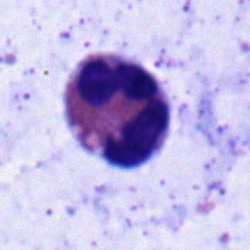

{"cell_type": "eosinophilic granulocyte", "lineage": "myeloid"}